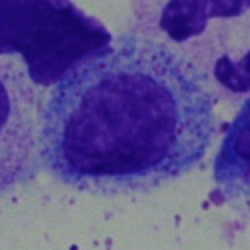Q: What type of cell is this?
A: Myelocyte.